Single-cell crop · peripheral blood smear: 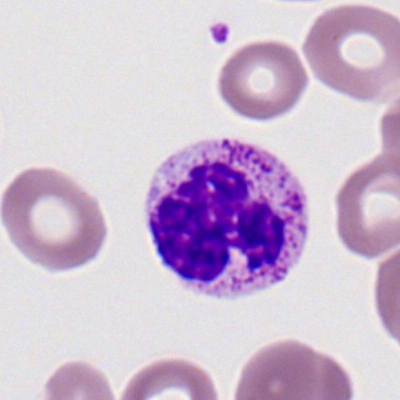Cell = neutrophil (segmented).